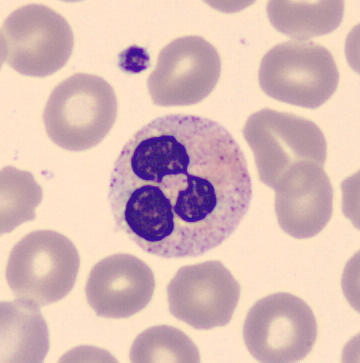This is a polymorphonuclear neutrophil.